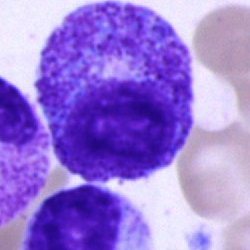 Bone marrow smear showing a progranulocyte.